Bone marrow smear.
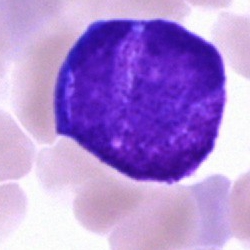 Showing a blast.